Bone marrow aspirate smear; 40× objective, oil immersion:
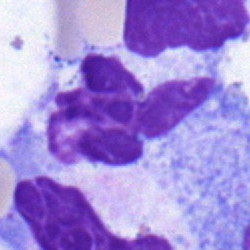Showing a segmented neutrophil.